Bone marrow aspirate smear.
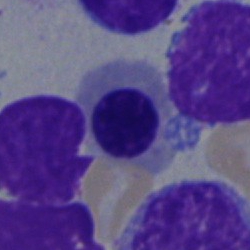 Cell type = normoblast.